Bone marrow smear:
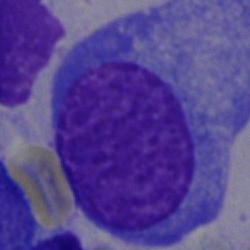 Q: Which cell type is shown here?
A: Plasma cell.